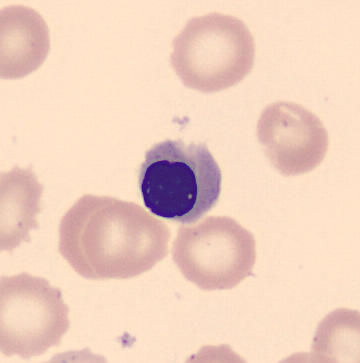

Q: Identify the cell.
A: It is a normoblast. Preparation: Peripheral blood smear.